Bone marrow smear. Cropped around one cell.
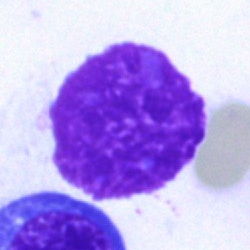 An artefact.